Field centered on one cell · bone marrow smear: 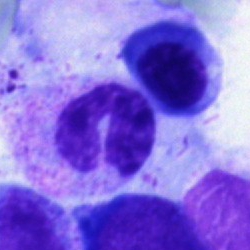

Classification: segmented neutrophil.